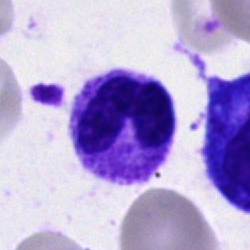

A neutrophil (segmented).